Brightfield microscopy, 40× oil immersion; bone marrow aspirate smear — 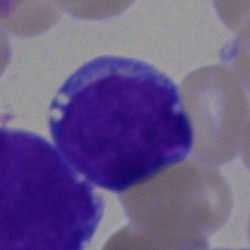

Classification = blast.